250×250 px; bone marrow aspirate smear.
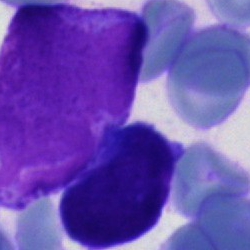 Q: What type of cell is this?
A: Blast.